Bone marrow smear
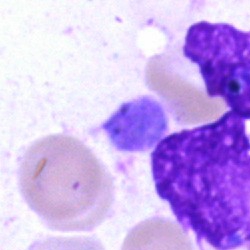
Specimen: bone marrow aspirate smear.
Cell: artefact.